Bone marrow smear
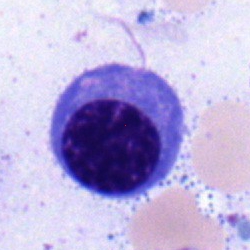
Q: What type of cell is this?
A: A nucleated red blood cell.